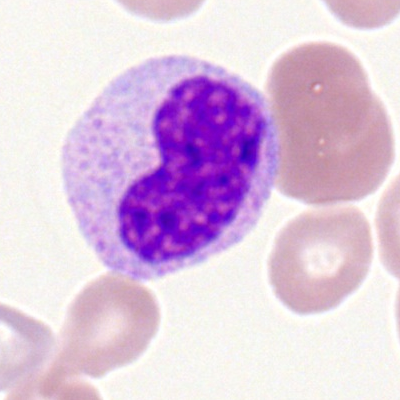 Morphological class = neutrophil (band).